Bone marrow smear.
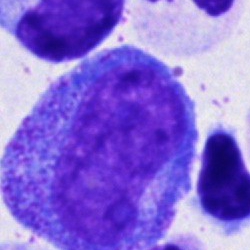 Morphology consistent with a progranulocyte.